Bone marrow aspirate smear.
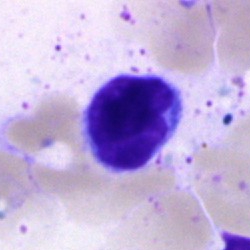 Q: What type of cell is this?
A: This is a lymphocyte.